Bone marrow smear:
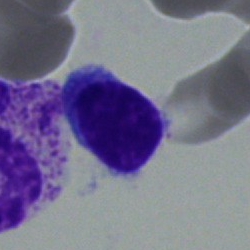Lymphocyte.